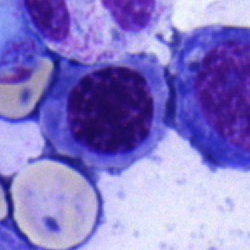

The morphological class is normoblast.